Bone marrow smear.
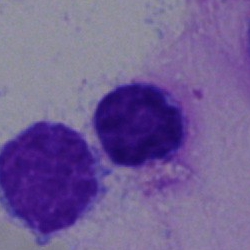 Cell type: lymphocyte.